Bone marrow smear · cropped around one cell: 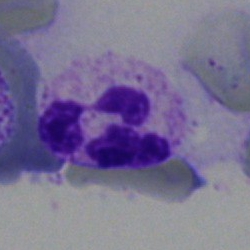
The cell is segmented neutrophil.